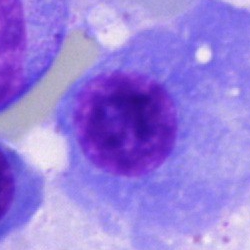
Q: What type of cell is this?
A: This is a plasma cell.